Bone marrow smear. May-Grünwald-Giemsa stain
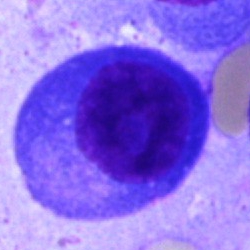 Impression — plasma cell.